Bone marrow aspirate smear: 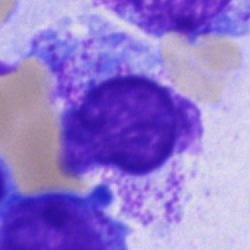

Cell — unidentifiable cell.